Bone marrow smear — 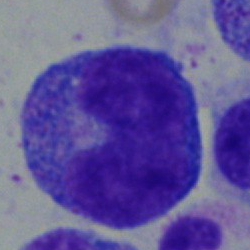

Cell = progranulocyte.